Bone marrow aspirate smear · MGG-stained:
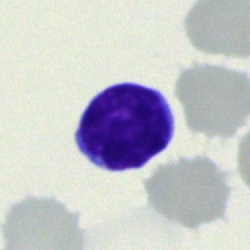A lymphocyte.